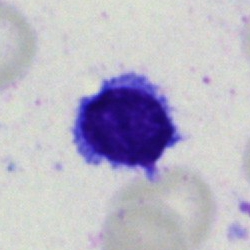{"cell_type": "lymphocyte"}